May-Grünwald-Giemsa stain. Bone marrow smear: 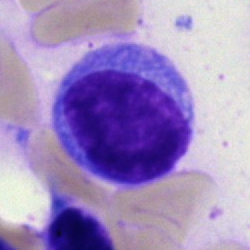Lymphocyte.